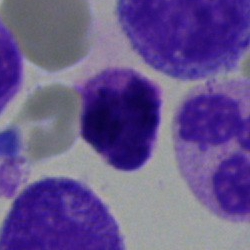 Morphology → basophilic granulocyte.